Bone marrow aspirate smear
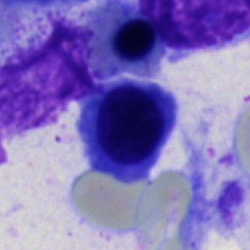A normoblast.